Bone marrow aspirate smear · cell of interest centered in the field · 40× objective, oil immersion
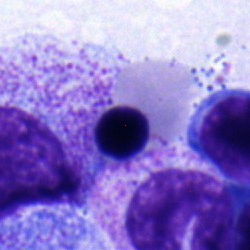Q: Identify the cell.
A: It is a nucleated red blood cell.